Bone marrow aspirate smear
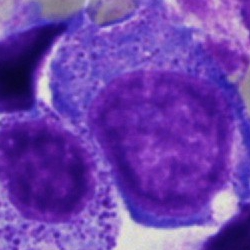

Cell: progranulocyte.